Cell of interest centered in the field; bone marrow smear: 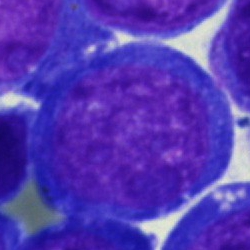 Impression — proerythroblast.